Bone marrow aspirate smear: 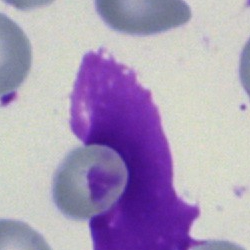
Specimen: bone marrow smear.
Classification: artifact.